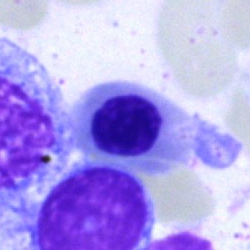
A nucleated red blood cell on a bone marrow smear.